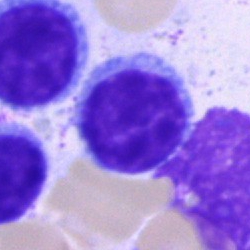

Bone marrow smear showing a lymphocyte.